Brightfield, 40× oil-immersion objective · single-cell crop · bone marrow aspirate smear: 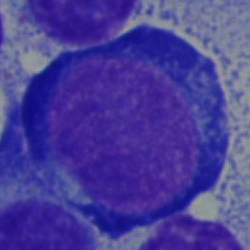 Q: What cell is this?
A: A pronormoblast.